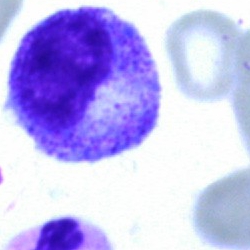

A promyelocyte.